Bone marrow smear; 250×250 px
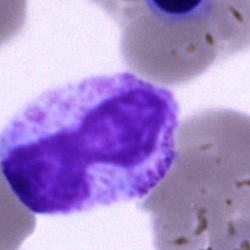The cell is neutrophil (segmented).